May-Grünwald-Giemsa stain · bone marrow smear · field centered on one cell
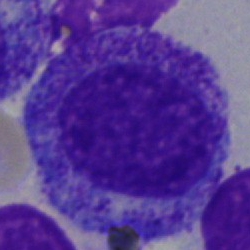Morphological class — myelocyte.